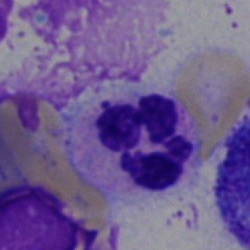
Morphology consistent with a polymorphonuclear neutrophil.